Field centered on one cell. Bone marrow smear: 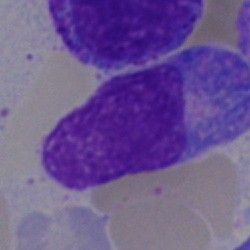Morphology consistent with a lymphocyte.